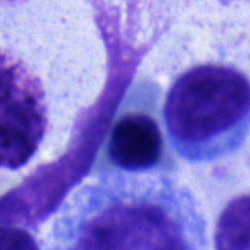 Morphological class — nucleated red cell.